Bone marrow aspirate smear — 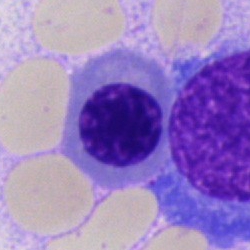

Morphology consistent with a nucleated red blood cell.